Bone marrow smear
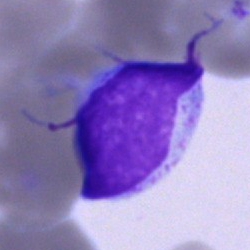
Showing a lymphocyte.